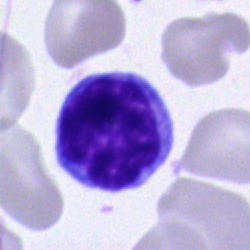

Q: What type of cell is this?
A: A lymphocyte.